250 by 250 pixels · Pappenheim-stained · bone marrow smear:
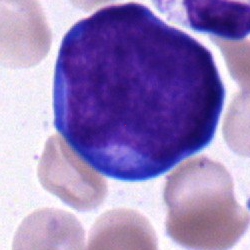
A proerythroblast.